Pappenheim-stained · bone marrow aspirate smear: 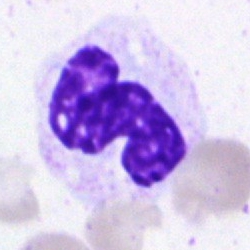 Neutrophil (segmented).